Bone marrow smear
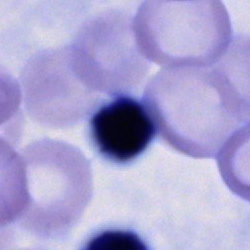

This is an unidentifiable cell.